Peripheral blood smear · 400×400 px:
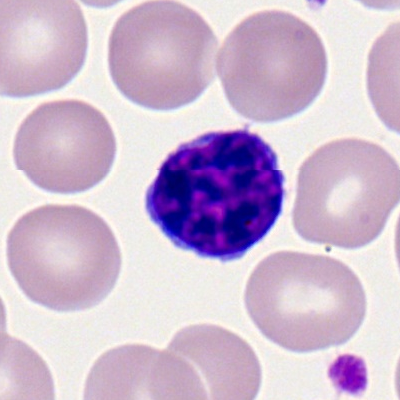
The cell shown is a typical lymphocyte.